Bone marrow aspirate smear; single-cell crop; brightfield, 40× oil-immersion objective: 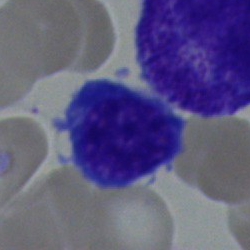

{"cell_type": "lymphocyte", "lineage": "lymphoid"}